40× objective, oil immersion · bone marrow smear
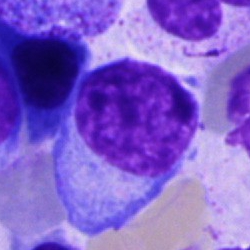
Specimen: bone marrow smear.
Cell: lymphocyte.
Lineage: lymphoid.